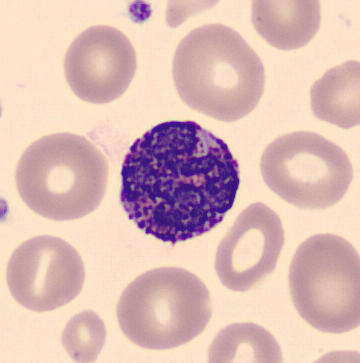
Specimen: peripheral blood smear.
Morphological class: basophilic granulocyte.
Lineage: myeloid.